Bone marrow smear — 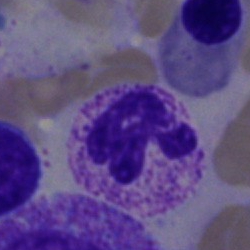 The morphological class is neutrophil (segmented).